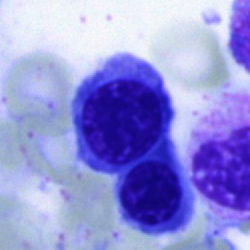 Q: What is the morphological classification of this cell?
A: Nucleated red blood cell.